Bone marrow aspirate smear.
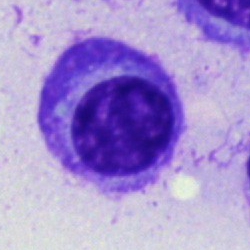 Cell type — plasmacyte.